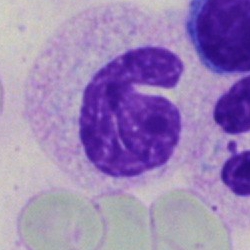

Bone marrow smear showing a neutrophil (segmented).